Bone marrow aspirate smear · cropped around one cell — 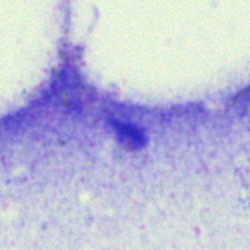 Q: What is shown here?
A: It is an artefact.